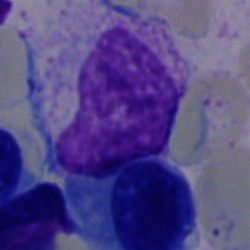

Q: Which cell type is shown here?
A: It is an unidentifiable cell.